Bone marrow smear. Field centered on one cell: 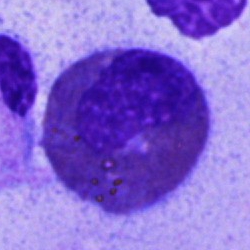

Specimen: bone marrow smear.
Classification: eosinophil.